Bone marrow aspirate smear — 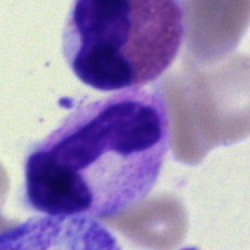This is a neutrophil (band).